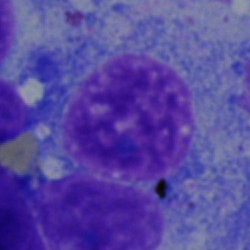
This is a plasma cell.